Peripheral blood smear — 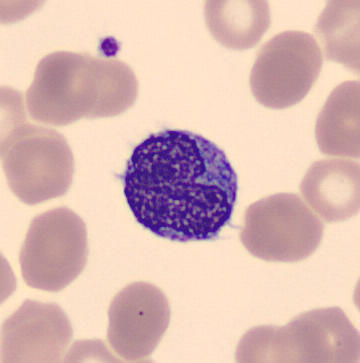 Cell: monocyte.